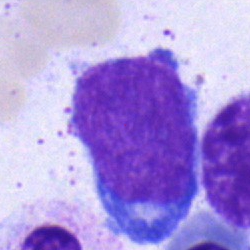 Cell: blast.